Cropped around one cell; bone marrow smear
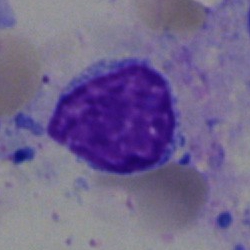Q: What is the morphological classification of this cell?
A: Lymphocyte.